Bone marrow smear; single-cell crop — 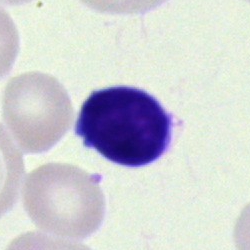 Q: What is the morphological classification of this cell?
A: This is a lymphocyte.